Romanowsky-stained; peripheral blood smear; field centered on one cell:
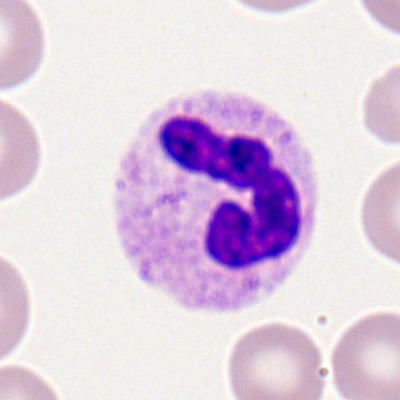 Q: What type of cell is this?
A: A polymorphonuclear neutrophil.